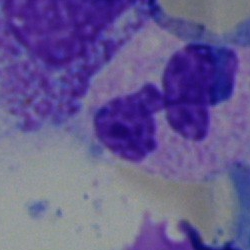The cell is segmented neutrophil.